Peripheral blood film; Romanowsky-stained.
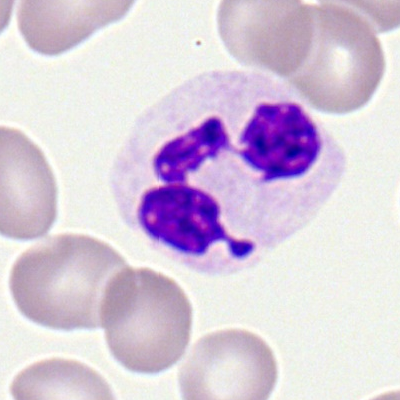 Specimen: peripheral blood smear.
Classification: neutrophil (segmented).
Lineage: myeloid.